400 by 400 pixels; peripheral blood smear; Romanowsky-stained: 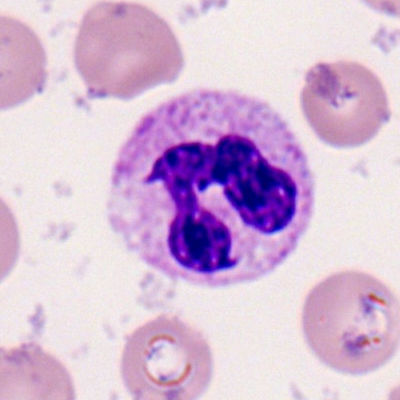 Neutrophil (segmented).